Bone marrow smear:
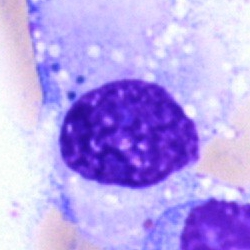Classification — artefact.